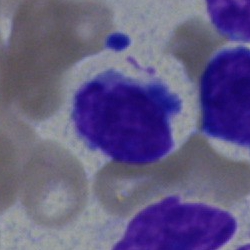

Morphological class — lymphocyte.